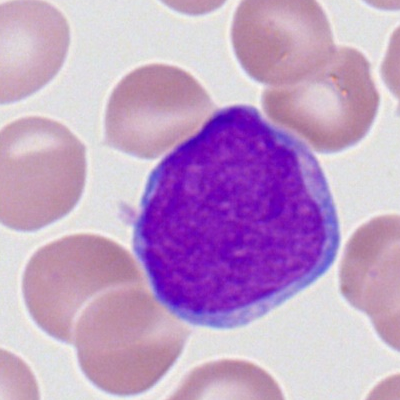
The cell type is myeloblast.